Bone marrow smear: 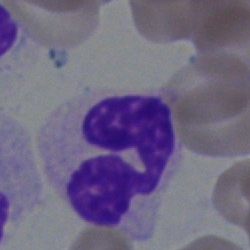

The cell shown is a neutrophil (segmented).